Bone marrow smear. Cell of interest centered in the field
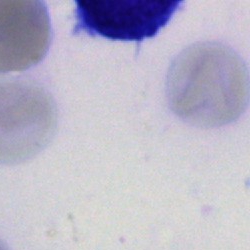
Q: What is shown here?
A: An artifact.